Bone marrow aspirate smear. Brightfield, 40× oil-immersion objective — 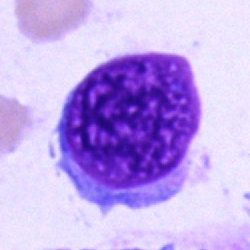Cell at the center identified as an artifact.